Bone marrow smear — 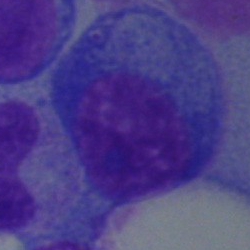 {"cell_type": "plasma cell", "lineage": "lymphoid"}